Bone marrow aspirate smear — 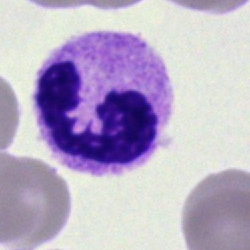 Cell: segmented neutrophil.